Bone marrow aspirate smear — 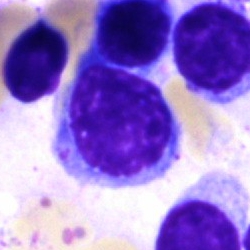
Cell type: lymphocyte.